Field centered on one cell; bone marrow smear; 40× oil immersion.
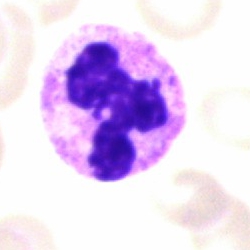
Morphological class = polymorphonuclear neutrophil.